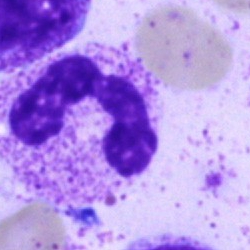Neutrophil (segmented).